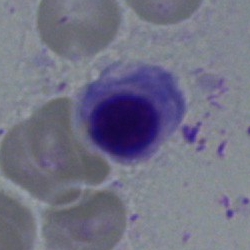
Q: What is the morphological classification of this cell?
A: This is a nucleated red blood cell.